May-Grünwald-Giemsa stain; bone marrow aspirate smear.
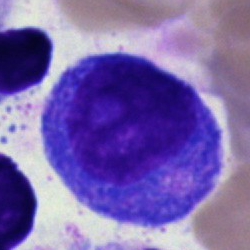
Cell = progranulocyte.